Bone marrow smear:
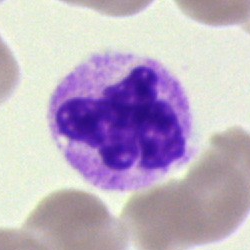
Q: Identify the cell.
A: Neutrophil (segmented).